May-Grünwald-Giemsa/Pappenheim stain · bone marrow smear: 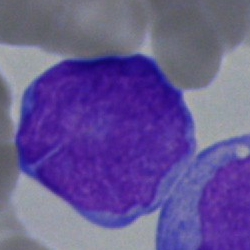Impression — blast cell.